Pappenheim-stained; single-cell crop; bone marrow aspirate smear:
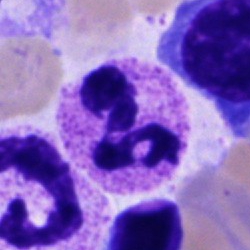

Q: Which cell type is shown here?
A: A neutrophil (segmented).